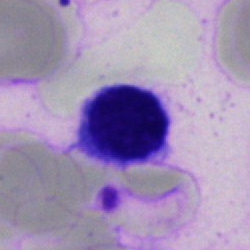 The cell type is lymphocyte.